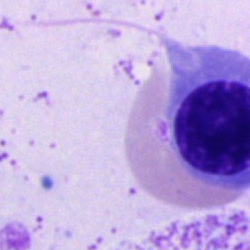
Cell type = erythroblast.